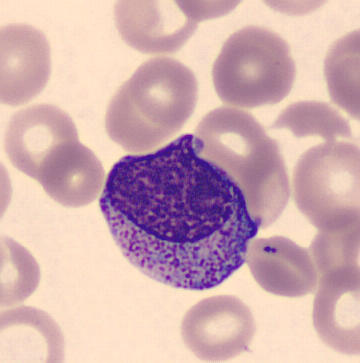MGG-stained. Specimen: peripheral blood smear.
Cell type: progranulocyte.
Lineage: myeloid.